40× oil immersion; bone marrow smear — 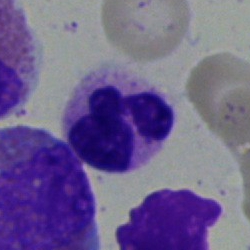 Cell at the center identified as a neutrophil (segmented).